Bone marrow smear
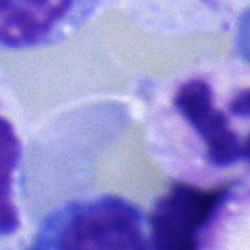

The cell shown is a polymorphonuclear neutrophil.